40× oil immersion · bone marrow smear — 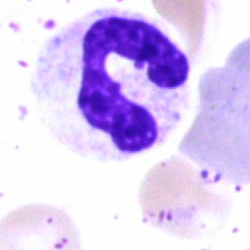The cell shown is a polymorphonuclear neutrophil.